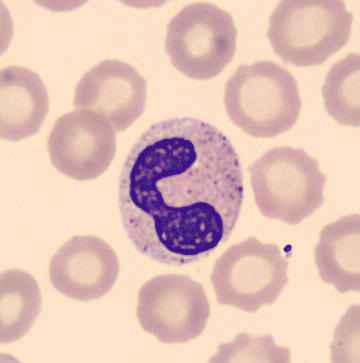
Preparation: Peripheral blood film.
Morphology → band neutrophil.